Bone marrow smear — 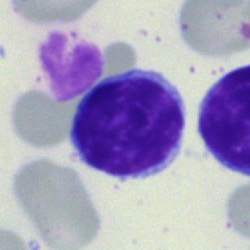The morphological class is lymphocyte.